Bone marrow aspirate smear; brightfield, 40× oil-immersion objective; May-Grünwald-Giemsa/Pappenheim stain:
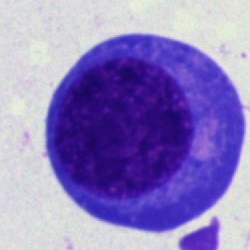Specimen: bone marrow aspirate smear.
Cell: normoblast.
Lineage: erythroid.